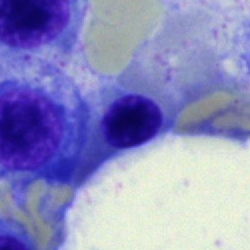
Bone marrow smear showing a nucleated red blood cell.